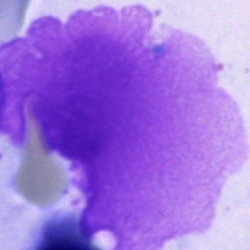

Showing an artifact.